Peripheral blood film — 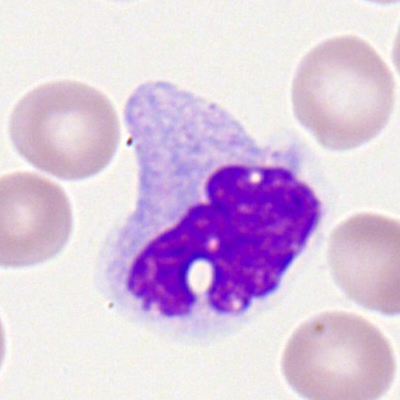

{"cell_type": "monocyte", "lineage": "myeloid"}